Cropped around one cell; bone marrow smear — 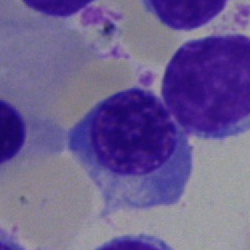

Classification: erythroblast.